40× oil immersion · bone marrow aspirate smear.
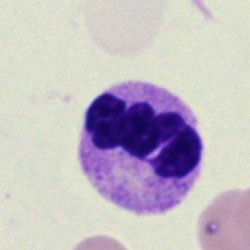 The morphological class is segmented neutrophil.